Romanowsky stain; image size 400×400; peripheral blood smear
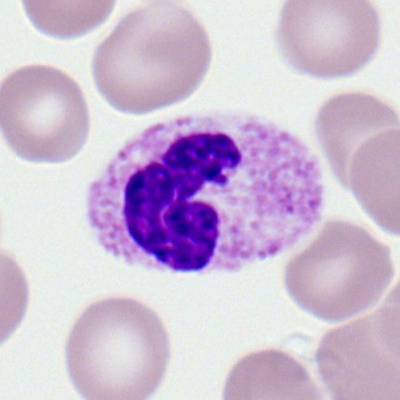Cell: band neutrophil.